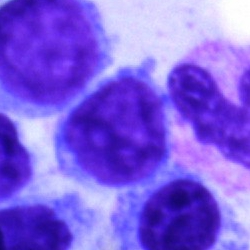
Specimen: bone marrow smear.
Morphological class: lymphocyte.
Lineage: lymphoid.